Brightfield microscopy, 40× oil immersion · MGG-stained · bone marrow smear: 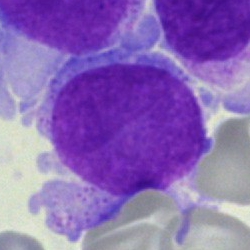

Q: What is the morphological classification of this cell?
A: A blast.